Bone marrow aspirate smear. Cropped around one cell
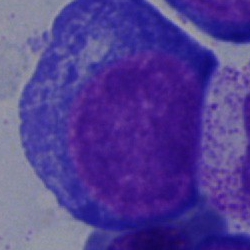
This is a pronormoblast.